Bone marrow smear:
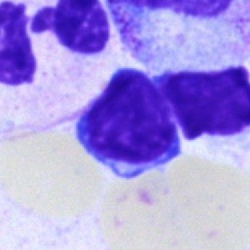
The morphological class is lymphocyte.